Bone marrow aspirate smear. Pappenheim-stained: 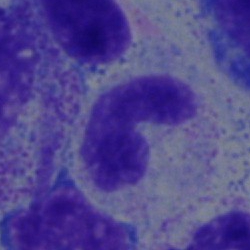 Cell at the center identified as a neutrophil (band).